Bone marrow aspirate smear:
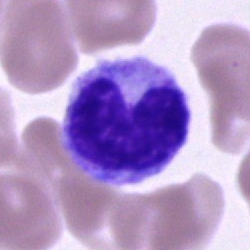

Q: Identify the cell.
A: It is a metamyelocyte.